Peripheral blood smear: 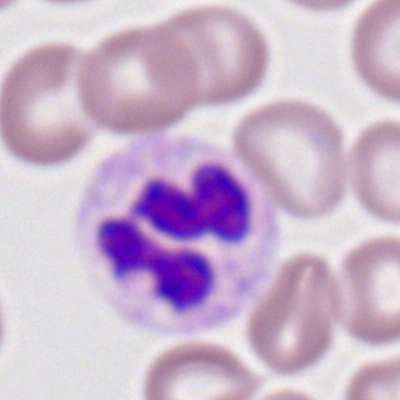
Impression → neutrophil (segmented).